Bone marrow smear · brightfield microscopy, 40× oil immersion · 250×250 px: 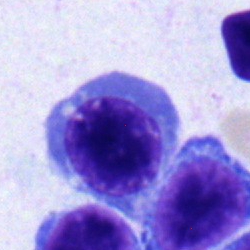Q: What cell is this?
A: It is a nucleated red blood cell.